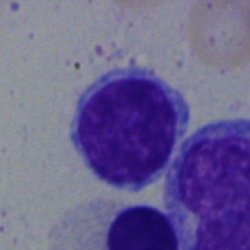Lymphocyte.